Single-cell crop; bone marrow smear: 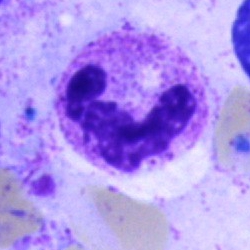

A polymorphonuclear neutrophil.